Bone marrow smear; May-Grünwald-Giemsa/Pappenheim stain
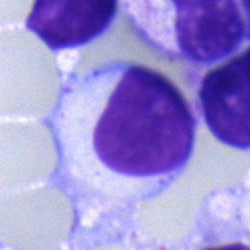

Cell — lymphocyte.